Bone marrow smear:
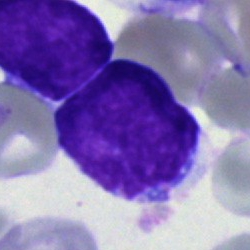Q: What is shown here?
A: This is a blast.